40× oil immersion · Pappenheim-stained · bone marrow smear
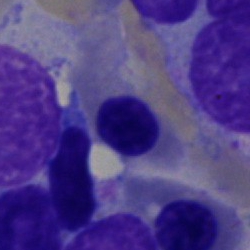
{"cell_type": "nucleated red cell", "lineage": "erythroid"}